Bone marrow smear; May-Grünwald-Giemsa stain.
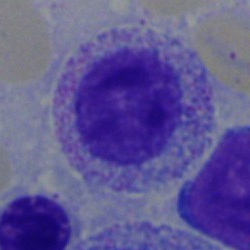

Morphology consistent with a myelocyte.